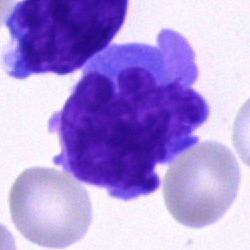

Morphology → blast cell.